May-Grünwald-Giemsa/Pappenheim stain. Bone marrow smear.
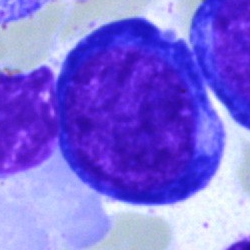Morphological class = proerythroblast.